Peripheral blood film: 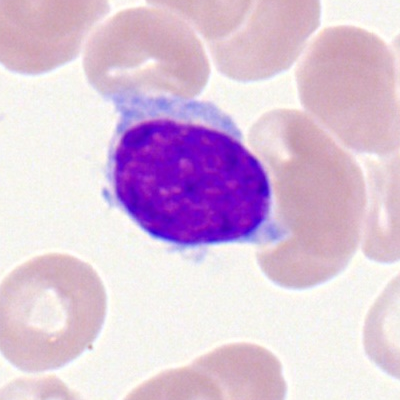Morphological class = typical lymphocyte.